Bone marrow aspirate smear. MGG-stained. Single-cell crop — 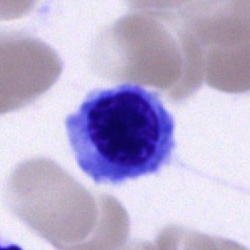
Impression → normoblast.